Bone marrow aspirate smear. Pappenheim-stained:
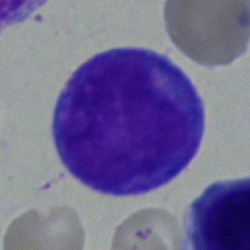
This is a blast.